Bone marrow aspirate smear: 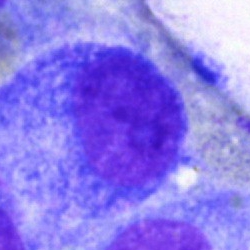 The cell is progranulocyte.